Bone marrow smear · May-Grünwald-Giemsa/Pappenheim stain · single-cell crop
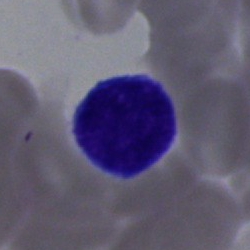
Q: What is the morphological classification of this cell?
A: It is a lymphocyte.